Bone marrow smear — 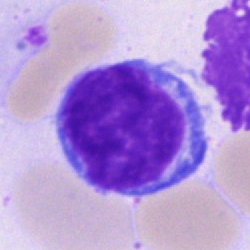

Lymphocyte.